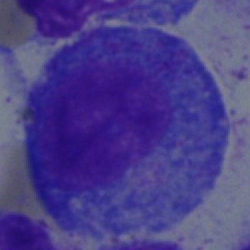

This is a progranulocyte.